Bone marrow smear
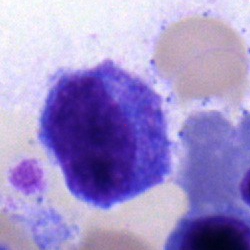 The cell shown is a promyelocyte.